Bone marrow aspirate smear
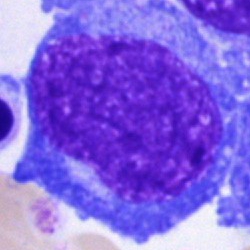Cell: blast cell.